Bone marrow aspirate smear · cell of interest centered in the field: 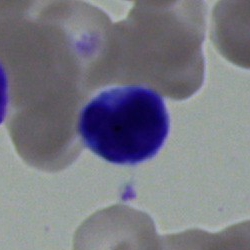 Q: What type of cell is this?
A: This is a lymphocyte.